Peripheral blood smear
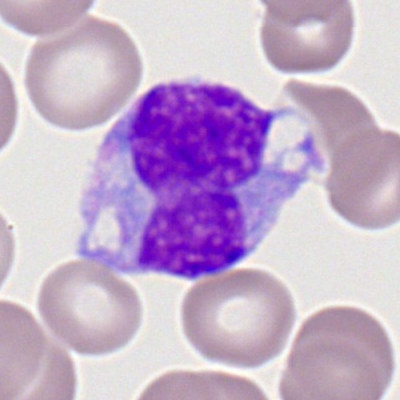
Specimen: peripheral blood smear.
Classification: monocyte.
Lineage: myeloid.